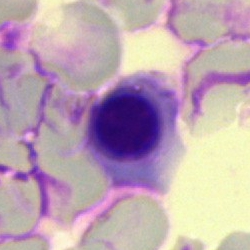

The cell is nucleated red cell.